MGG-stained; brightfield microscopy, 40× oil immersion; bone marrow aspirate smear: 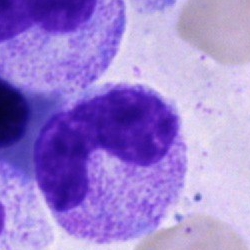Impression — band neutrophil.